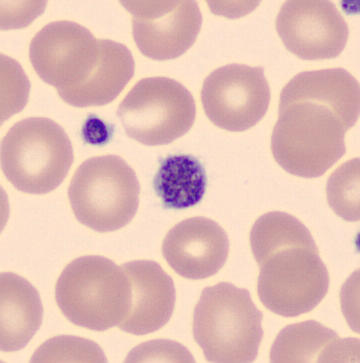

Classification = platelet.

Acquisition: 360×363. Peripheral blood smear. Imaged on a CellaVision DM96 analyser.